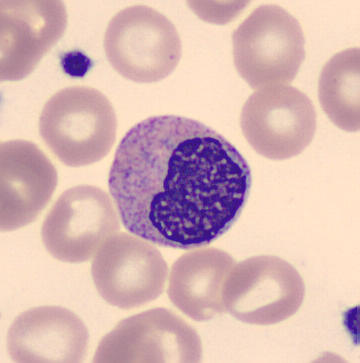Cell: metamyelocyte.

Peripheral blood smear. MGG stain.